40× objective, oil immersion. Field centered on one cell. Bone marrow aspirate smear:
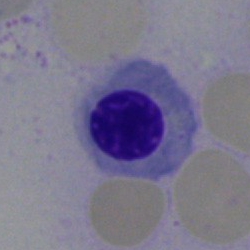
Morphological class — nucleated red cell.